Cell of interest centered in the field; peripheral blood smear; 100× objective, oil immersion.
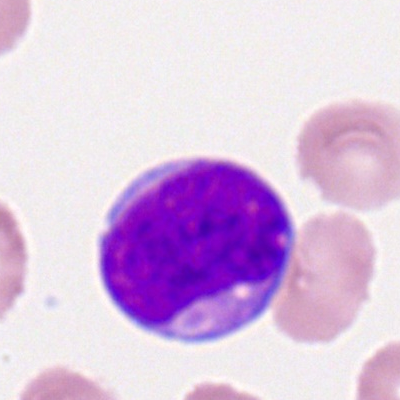 Q: Identify the cell.
A: This is a myeloid blast.